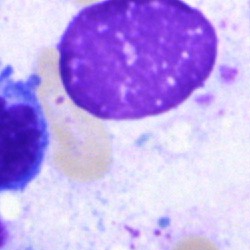
Q: What is shown here?
A: An artifact.